MGG-stained · bone marrow smear:
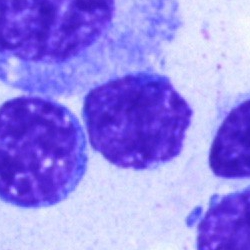 Cell at the center identified as a lymphocyte.